Pappenheim-stained. Bone marrow aspirate smear — 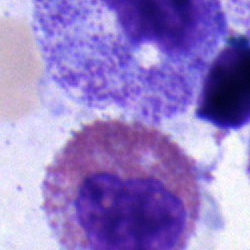

Showing an eosinophilic granulocyte.